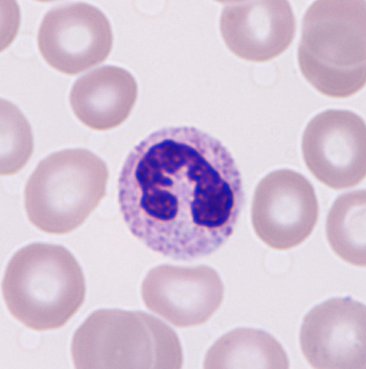

Cell at the center identified as a neutrophil.
Preparation: Peripheral blood film · imaged on a CellaVision DM96 analyser.